Brightfield, 40× oil-immersion objective · bone marrow smear:
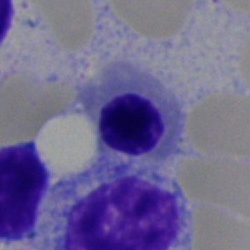 Morphological class: nucleated red cell.